Bone marrow aspirate smear.
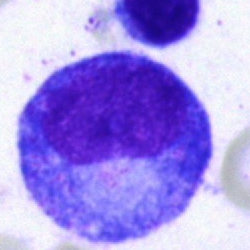
Impression — progranulocyte.